Bone marrow aspirate smear
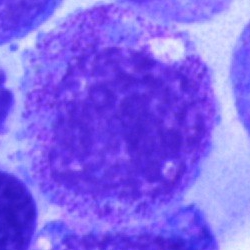The cell type is myelocyte.